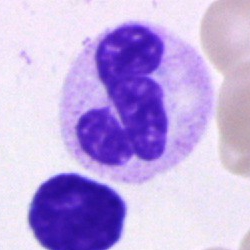 The cell is neutrophil (segmented).